Bone marrow smear. Brightfield, 40× oil-immersion objective:
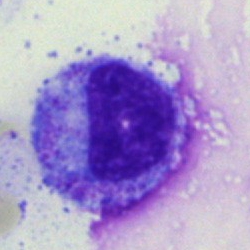The cell type is myelocyte.